Bone marrow smear: 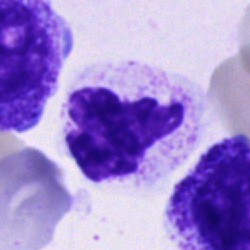The cell shown is a segmented neutrophil.